Brightfield, 40× oil-immersion objective · bone marrow smear.
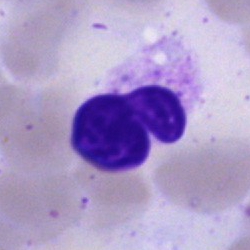
{"cell_type": "artifact"}